Bone marrow aspirate smear — 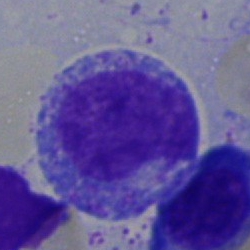

Impression → myelocyte.